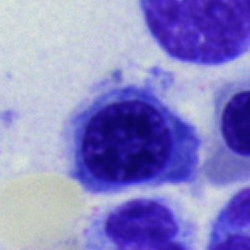
{"cell_type": "normoblast", "lineage": "erythroid"}